Bone marrow smear.
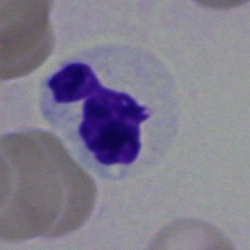Q: What is shown here?
A: It is a polymorphonuclear neutrophil.